Bone marrow aspirate smear. 40× oil immersion
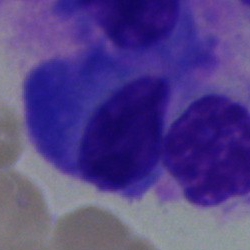 Showing a plasmacyte.